Bone marrow smear.
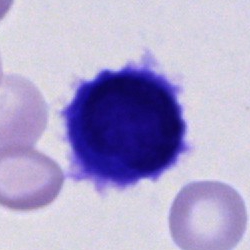 Impression — hairy cell.